Single-cell crop; bone marrow smear; brightfield, 40× oil-immersion objective — 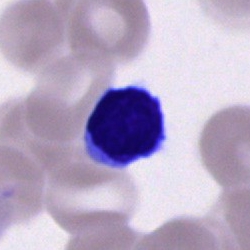 Showing a lymphocyte.